MGG-stained. Bone marrow aspirate smear — 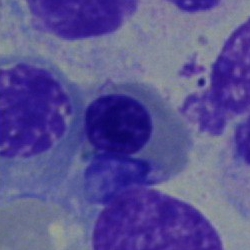

Morphological class: nucleated red cell.